Bone marrow smear: 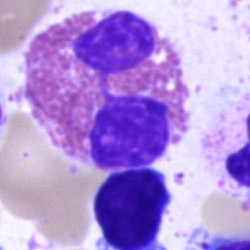
The morphological class is eosinophil.